Bone marrow smear: 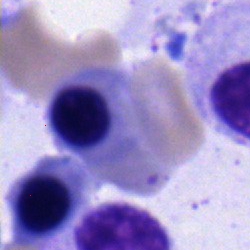
Classification = nucleated red blood cell.